Bone marrow smear:
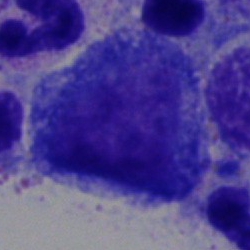 Q: What cell is this?
A: A progranulocyte.